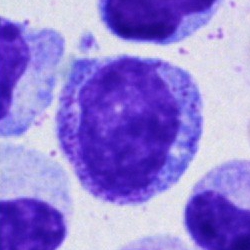

Cell type — myelocyte.